Bone marrow smear.
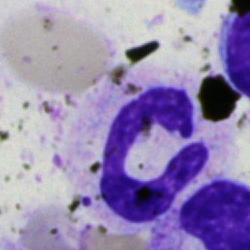Showing a segmented neutrophil.